Field centered on one cell · bone marrow aspirate smear: 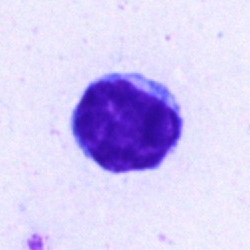 This is a lymphocyte.